May-Grünwald-Giemsa stain. Bone marrow smear:
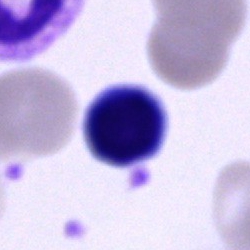

Q: What type of cell is this?
A: It is an unidentifiable cell.